Bone marrow aspirate smear
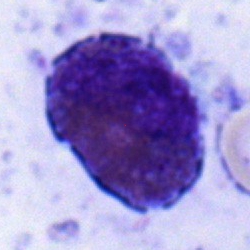

Specimen: bone marrow smear.
Cell: eosinophilic granulocyte.